Cell of interest centered in the field · May-Grünwald-Giemsa/Pappenheim stain · bone marrow aspirate smear: 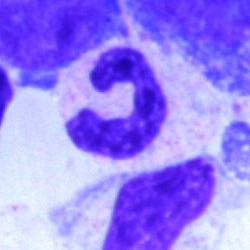 Cell at the center identified as a segmented neutrophil.